Bone marrow smear: 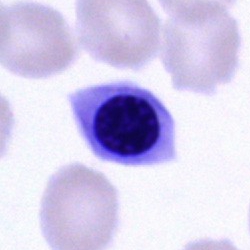

Cell type = nucleated red blood cell.